Bone marrow smear · image size 250×250: 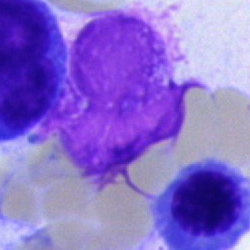
Cell at the center identified as an artefact.